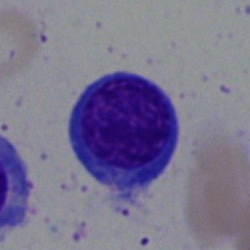Classification — normoblast.